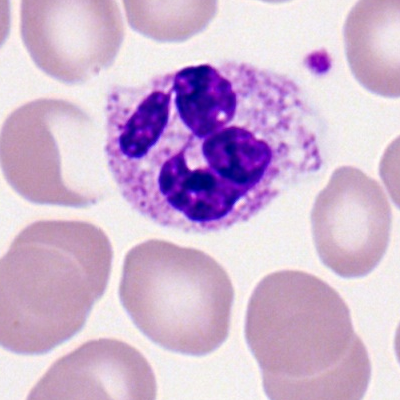 Morphology → segmented neutrophil.